Bone marrow aspirate smear. 250×250.
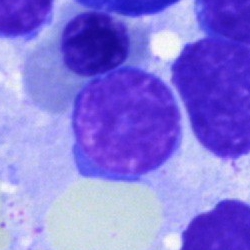 Morphological class = lymphocyte.